Peripheral blood smear:
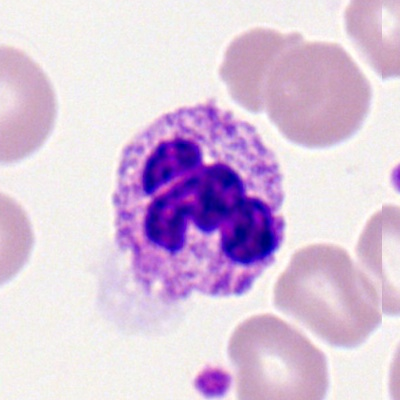

Cell at the center identified as a segmented neutrophil.